Bone marrow aspirate smear:
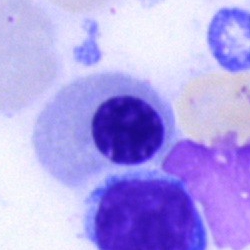

This is an erythroblast.